May-Grünwald-Giemsa stain. Field centered on one cell. Bone marrow aspirate smear
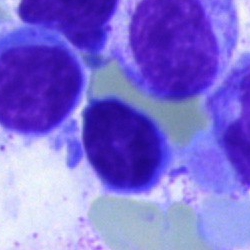 The morphological class is plasmacyte.